Bone marrow smear — 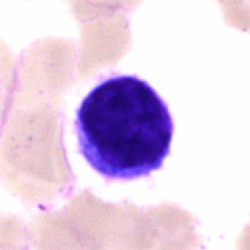 Cell: lymphocyte.